Bone marrow smear
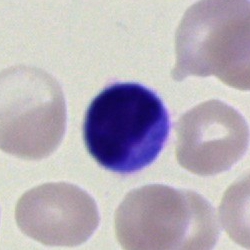

The cell shown is a lymphocyte.